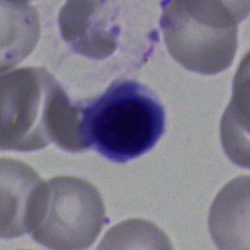

Bone marrow smear showing a normoblast.